Bone marrow aspirate smear
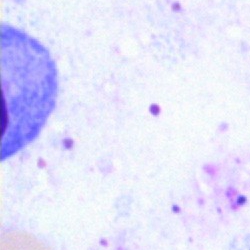{"cell_type": "artifact"}